Bone marrow smear — 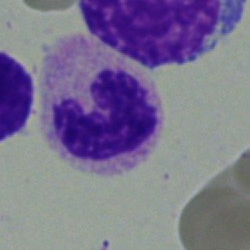
The classification is neutrophil (segmented).